Bone marrow smear:
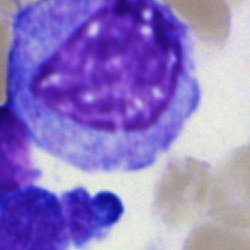 Morphology — promyelocyte.